40× objective, oil immersion · image size 250×250 · bone marrow aspirate smear.
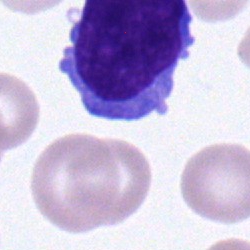Q: Identify the cell.
A: It is a blast cell.